Bone marrow aspirate smear.
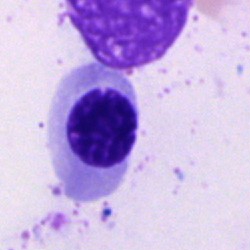 Specimen: bone marrow smear.
Cell: nucleated red blood cell.